Bone marrow aspirate smear · May-Grünwald-Giemsa/Pappenheim stain: 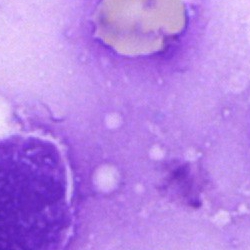Q: What is shown here?
A: This is an artefact.